Bone marrow aspirate smear.
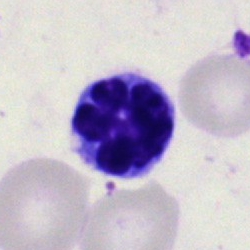
Q: What is shown here?
A: This is an artefact.